250 by 250 pixels · May-Grünwald-Giemsa stain · bone marrow smear:
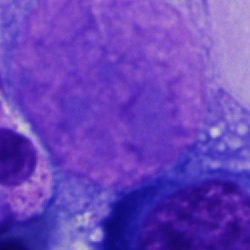 Cell at the center identified as an artefact.